Bone marrow aspirate smear
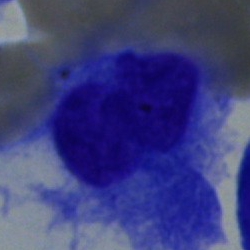Q: What cell is this?
A: This is a plasma cell.